MGG-stained · bone marrow smear — 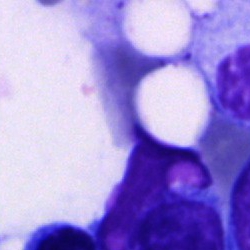Classification — artifact.